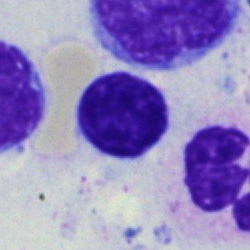 {"cell_type": "lymphocyte", "lineage": "lymphoid"}